Bone marrow smear
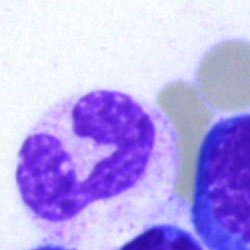Morphological class = neutrophil (segmented).